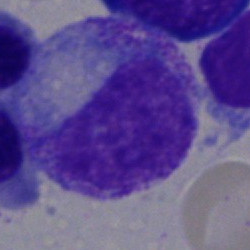
Morphology — progranulocyte.